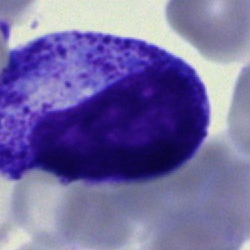
Q: What cell is this?
A: It is a progranulocyte.